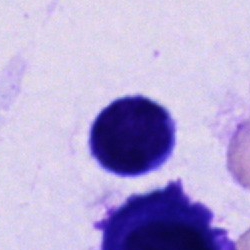The cell is unidentifiable cell.